Cell of interest centered in the field · bone marrow smear: 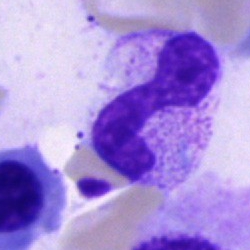Neutrophil (band).